Bone marrow smear · brightfield microscopy, 40× oil immersion · image size 250×250.
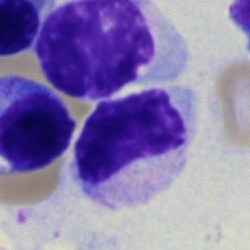
Classification — metamyelocyte.